Peripheral blood smear. 100× objective, oil immersion.
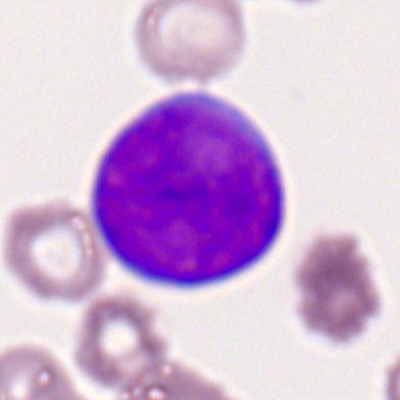 Cell at the center identified as a myeloblast.